Peripheral blood film:
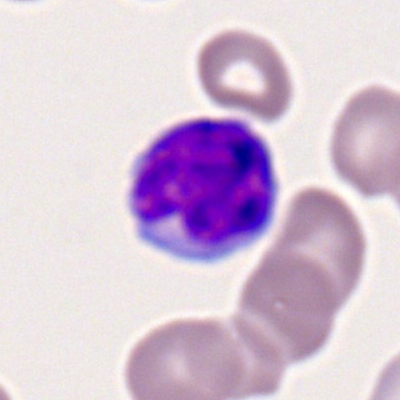
Morphological class = typical lymphocyte.